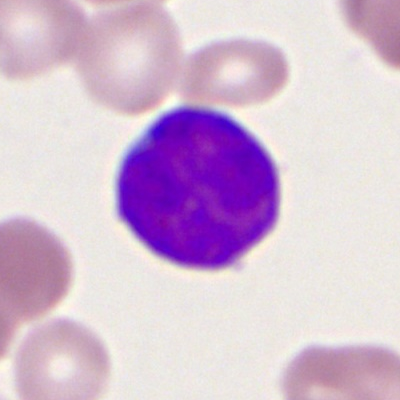

Specimen: peripheral blood film.
Cell type: myeloblast.
Lineage: myeloid.